Bone marrow aspirate smear — 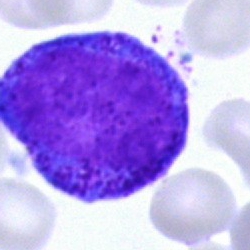 Q: What cell is this?
A: A promyelocyte.